Bone marrow aspirate smear · field centered on one cell · 40× objective, oil immersion: 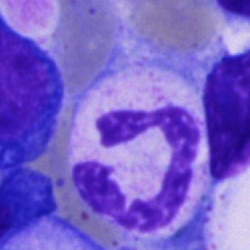Specimen: bone marrow aspirate smear.
Cell: neutrophil (segmented).